Bone marrow aspirate smear. Brightfield microscopy, 40× oil immersion: 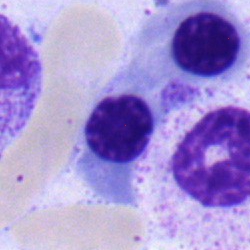

Q: Identify the cell.
A: Erythroblast.